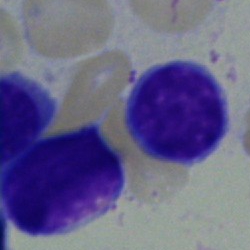Morphological class: lymphocyte.